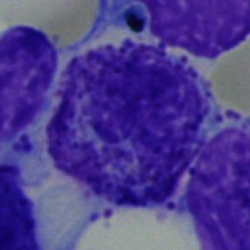 Cell = other cell.